Bone marrow aspirate smear · image size 250×250.
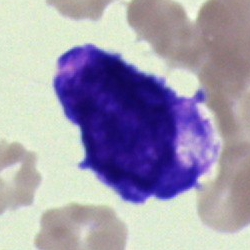

Specimen: bone marrow aspirate smear.
Classification: blast cell.